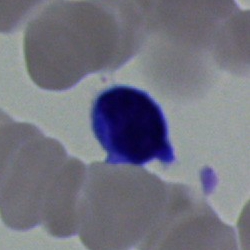

Single-cell crop from a bone marrow smear: lymphocyte.